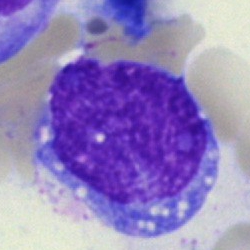 Cell type = blast.